Bone marrow aspirate smear: 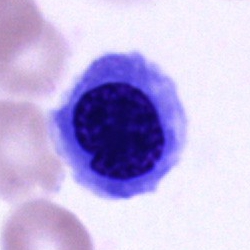 Cell = normoblast.